May-Grünwald-Giemsa stain. 250×250. Bone marrow smear:
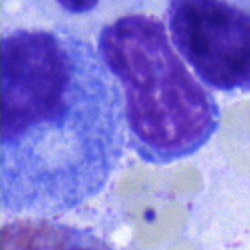
Impression → promyelocyte.